Bone marrow aspirate smear: 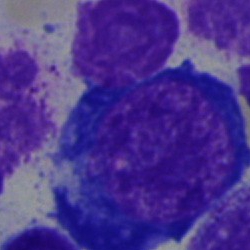Q: What is shown here?
A: This is a proerythroblast.